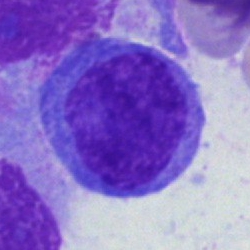 Q: Which cell type is shown here?
A: This is a monocyte.